Bone marrow smear — 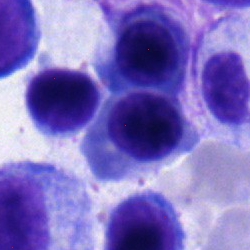 Specimen: bone marrow aspirate smear.
Classification: nucleated red blood cell.
Lineage: erythroid.